MGG-stained. Bone marrow aspirate smear. 40× oil immersion.
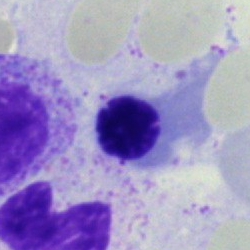The cell is nucleated red blood cell.